Bone marrow smear; May-Grünwald-Giemsa stain
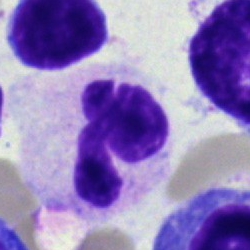 Q: What cell is this?
A: It is a polymorphonuclear neutrophil.